Bone marrow smear.
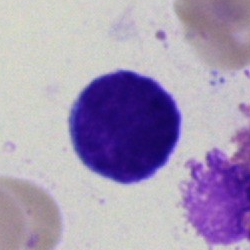 Q: What type of cell is this?
A: Lymphocyte.